Single-cell crop. Bone marrow aspirate smear
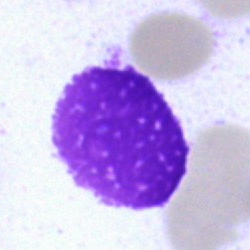

Artefact.